Bone marrow smear.
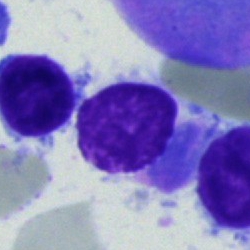Morphology consistent with a lymphocyte.